40× objective, oil immersion; bone marrow smear:
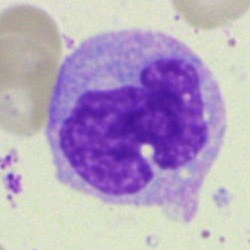 Morphological class = monocyte.